Bone marrow smear — 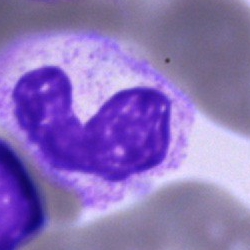 Classification — neutrophil (segmented).